Bone marrow smear; Pappenheim-stained; brightfield, 40× oil-immersion objective — 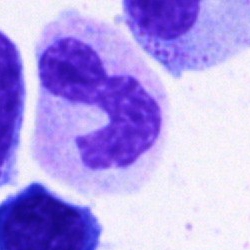
A band-form neutrophil.